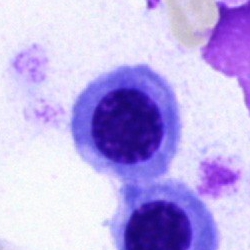Nucleated red blood cell.